Bone marrow aspirate smear. 40× objective, oil immersion
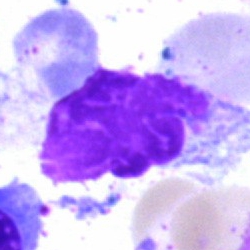 The cell type is artefact.